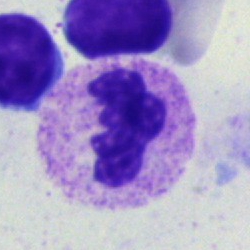
Q: Identify the cell.
A: This is a neutrophil (segmented).